Bone marrow aspirate smear. 40× objective, oil immersion.
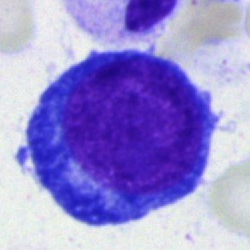Cell type = proerythroblast.